Bone marrow aspirate smear — 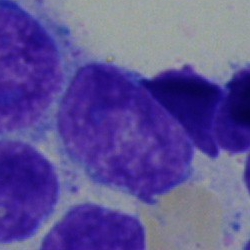 The morphological class is lymphocyte.